Bone marrow smear; 40× objective, oil immersion; 250 by 250 pixels: 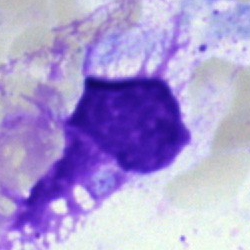

The cell is artefact.